Bone marrow aspirate smear. 250×250 px. Single-cell crop:
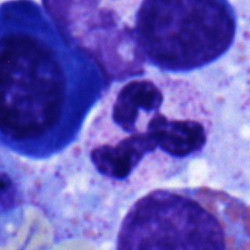

{"cell_type": "segmented neutrophil", "lineage": "myeloid"}